Bone marrow aspirate smear. Single-cell crop: 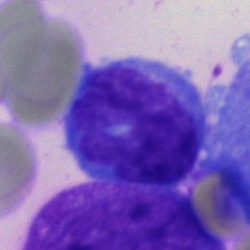
Q: What is the morphological classification of this cell?
A: Monocyte.